Bone marrow aspirate smear · 40× objective, oil immersion — 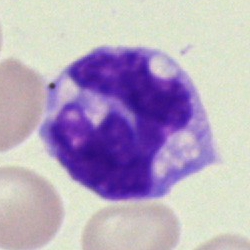

Impression → monocyte.